Bone marrow smear.
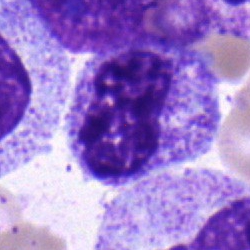Q: What type of cell is this?
A: This is a metamyelocyte.